40× objective, oil immersion. Bone marrow smear. Cell of interest centered in the field:
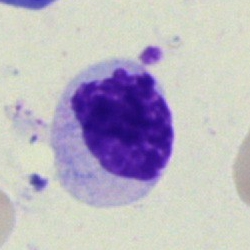 Q: What type of cell is this?
A: It is a myelocyte.